Bone marrow aspirate smear. Pappenheim-stained. 250×250: 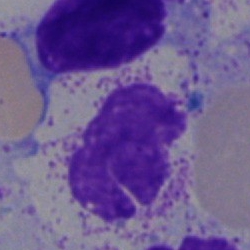{"cell_type": "artifact"}